Bone marrow aspirate smear — 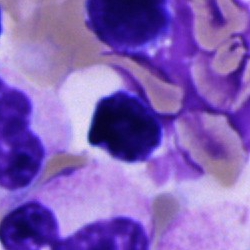 Specimen: bone marrow aspirate smear.
Cell type: unidentifiable cell.